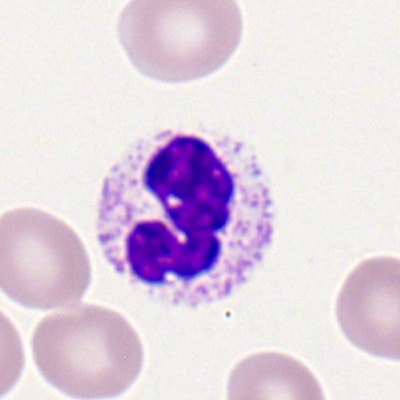Cell type — polymorphonuclear neutrophil.